Bone marrow aspirate smear:
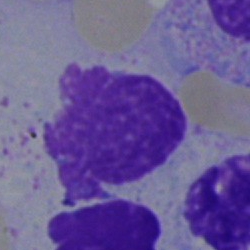
Cell at the center identified as an artifact.